Bone marrow smear. Single-cell crop. 250 by 250 pixels:
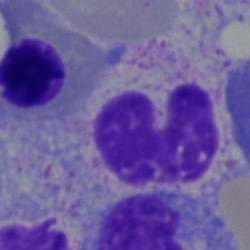 Impression → band-form neutrophil.